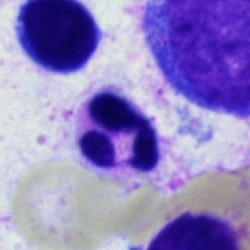

Cell at the center identified as a neutrophil (segmented).